May-Grünwald-Giemsa/Pappenheim stain · bone marrow aspirate smear · single-cell crop
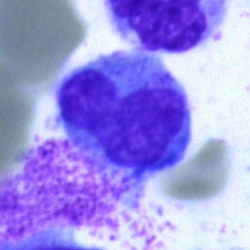

Impression → monocyte.